Bone marrow aspirate smear:
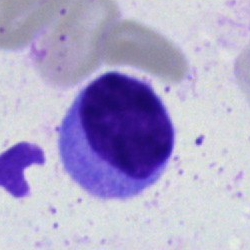

The cell type is lymphocyte.